MGG-stained · bone marrow smear · 40× objective, oil immersion.
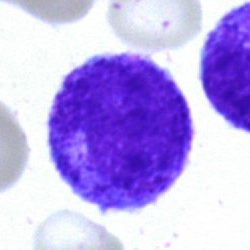 Morphology consistent with a myelocyte.